40× oil immersion · bone marrow aspirate smear: 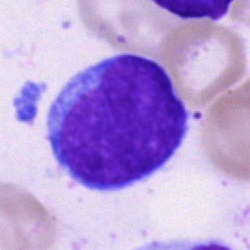

Morphology consistent with a blast cell.